Bone marrow smear
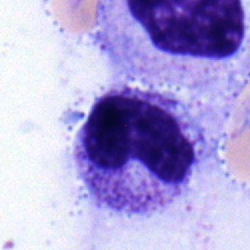 Q: Identify the cell.
A: It is a metamyelocyte.